MGG-stained · bone marrow smear · image size 250×250 — 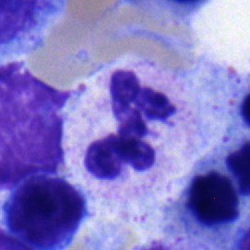Polymorphonuclear neutrophil.